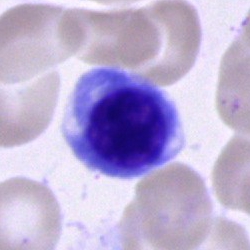 Morphology consistent with a nucleated red blood cell.